Bone marrow smear — 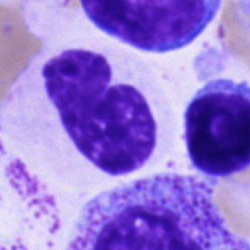

Impression — unidentifiable cell.